Peripheral blood film:
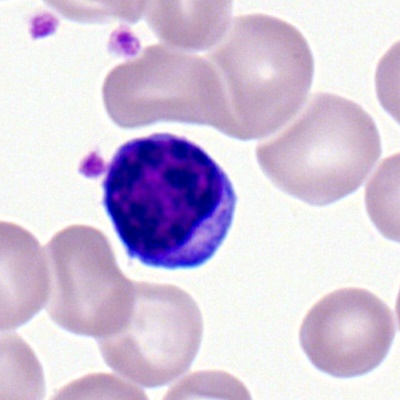Morphology — typical lymphocyte.